Bone marrow smear:
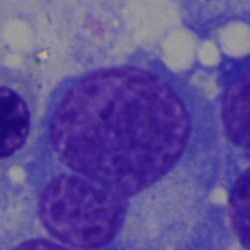
{"cell_type": "plasmacyte", "lineage": "lymphoid"}